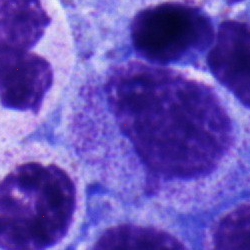

Cell type = myelocyte.